Bone marrow aspirate smear — 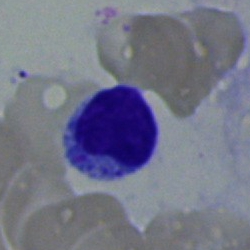
Q: What type of cell is this?
A: This is a lymphocyte.